Bone marrow aspirate smear: 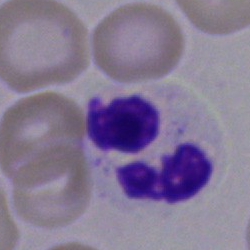 Specimen: bone marrow smear.
Morphological class: polymorphonuclear neutrophil.